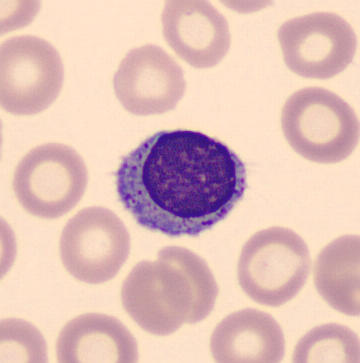
Morphology → lymphocyte.